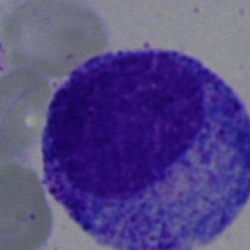

Cell = progranulocyte.